Bone marrow smear · cell of interest centered in the field
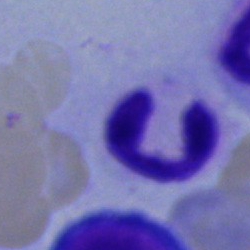Polymorphonuclear neutrophil.